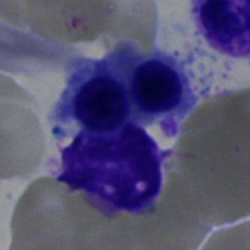
This is a normoblast.